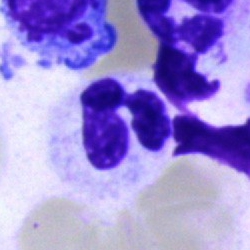Morphological class = segmented neutrophil.